Bone marrow aspirate smear. May-Grünwald-Giemsa stain. 250×250 px — 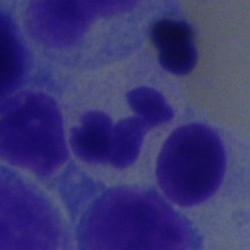
Segmented neutrophil.